Bone marrow smear.
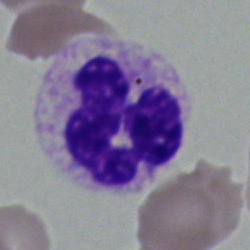
The morphological class is neutrophil (segmented).